250 by 250 pixels. Field centered on one cell. Bone marrow smear.
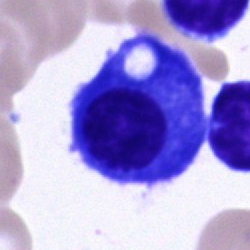 Specimen: bone marrow smear.
Cell type: plasma cell.